Bone marrow smear:
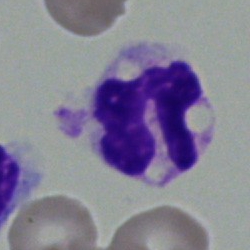 Cell type: neutrophil (segmented).